Bone marrow smear:
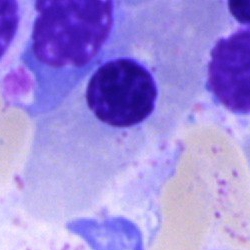
Cell — blast.